250×250 · Pappenheim-stained · bone marrow smear.
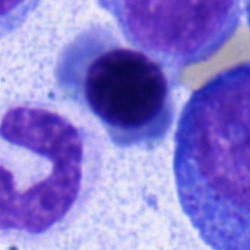 Morphology → nucleated red blood cell.